Bone marrow aspirate smear.
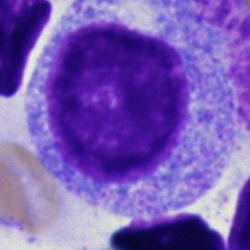
A promyelocyte.